Brightfield, 40× oil-immersion objective. Bone marrow smear:
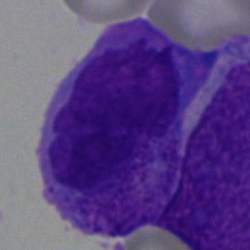 This is a blast.